Peripheral blood film:
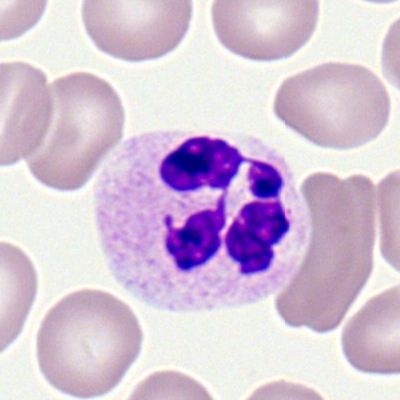 Q: What is the morphological classification of this cell?
A: A polymorphonuclear neutrophil.